Bone marrow smear · 250×250 px.
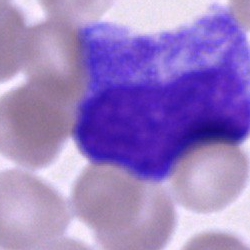 Classification: promyelocyte.